Peripheral blood smear · CellaVision DM96
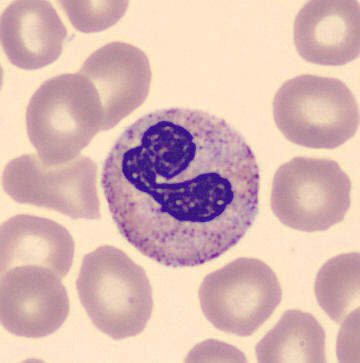
Morphological class: polymorphonuclear neutrophil.